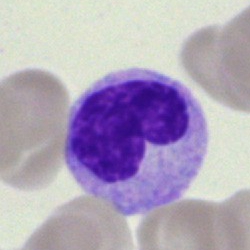 Specimen: bone marrow smear.
Cell type: metamyelocyte.
Lineage: myeloid.